Bone marrow smear
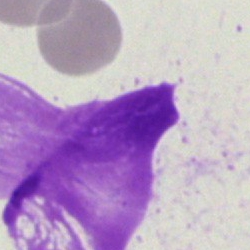
Q: What is shown here?
A: This is an artefact.